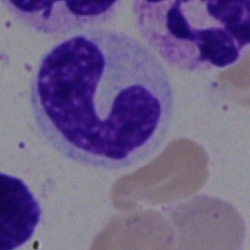

Q: Identify the cell.
A: Neutrophil (segmented).